Bone marrow smear. MGG-stained — 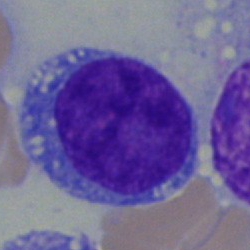Morphological class — blast.